Bone marrow aspirate smear: 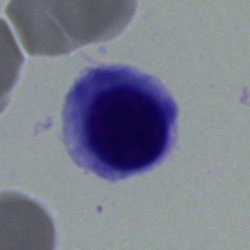 Cell at the center identified as a normoblast.